Bone marrow aspirate smear.
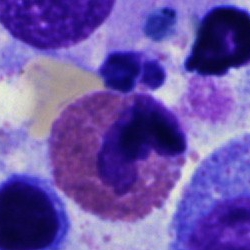 Cell — eosinophil.